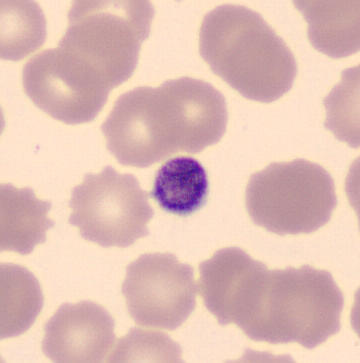

Platelet.